Peripheral blood smear.
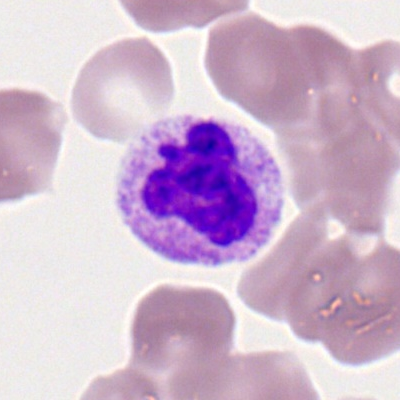

Specimen: peripheral blood smear.
Morphological class: neutrophil (segmented).
Lineage: myeloid.